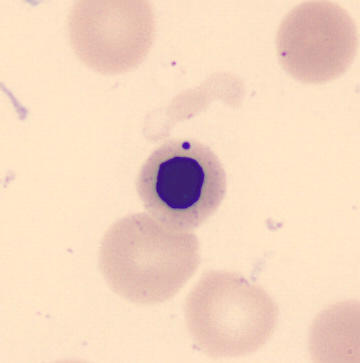Image: Peripheral blood smear; single-cell crop; CellaVision DM96.

The morphological class is erythroblast.